Bone marrow smear:
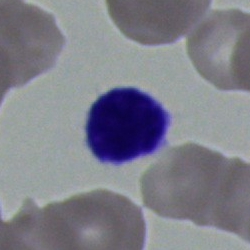Cell at the center identified as a lymphocyte.